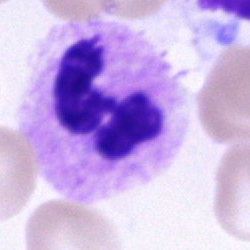

Segmented neutrophil.